Bone marrow aspirate smear — 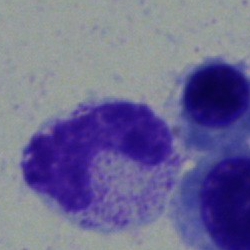
The classification is band-form neutrophil.